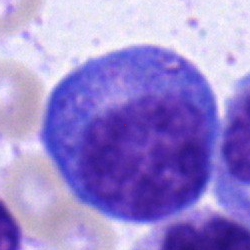Cell = promyelocyte.